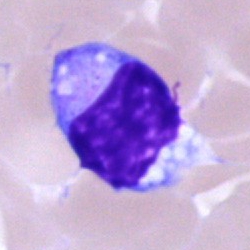
Q: Which cell type is shown here?
A: A lymphocyte.